Bone marrow smear.
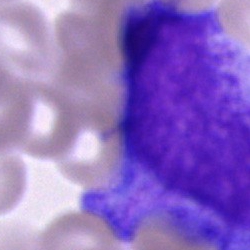Specimen: bone marrow aspirate smear.
Morphological class: promyelocyte.
Lineage: myeloid.